Bone marrow smear; 250 by 250 pixels.
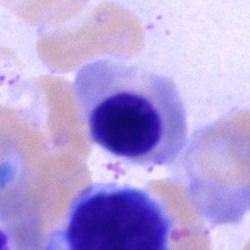 The morphological class is nucleated red blood cell.